May-Grünwald-Giemsa/Pappenheim stain · single-cell crop · bone marrow smear: 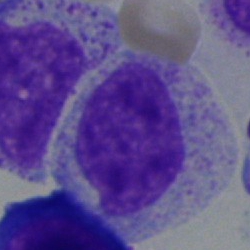 Q: What is shown here?
A: It is a myelocyte.